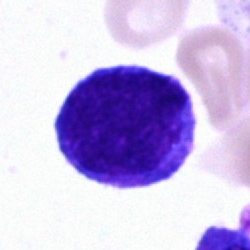
Morphological class = blast.